Peripheral blood smear — 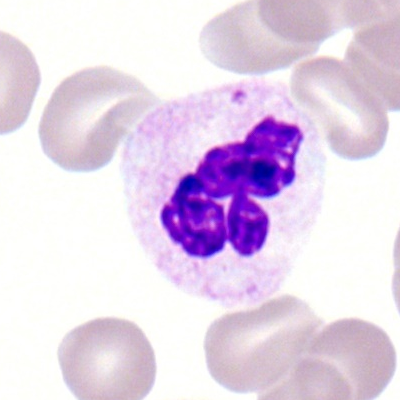Q: What type of cell is this?
A: This is a polymorphonuclear neutrophil.